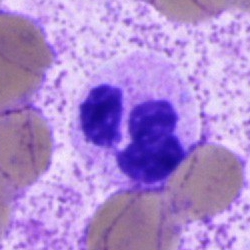

Q: What type of cell is this?
A: Polymorphonuclear neutrophil.